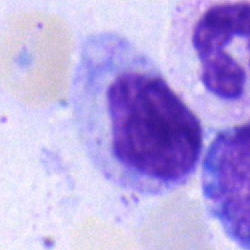

A myelocyte on a bone marrow smear.